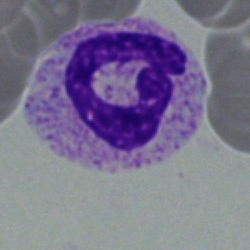 Q: Identify the cell.
A: It is a neutrophil (band).